Cell of interest centered in the field; bone marrow aspirate smear: 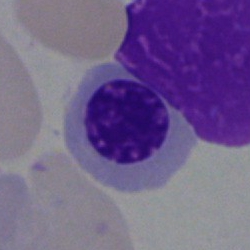
Q: Which cell type is shown here?
A: This is an erythroblast.